Brightfield, 40× oil-immersion objective. Bone marrow smear.
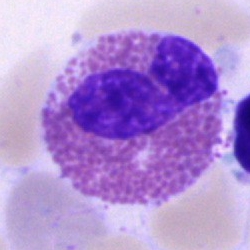Morphology consistent with an eosinophil.